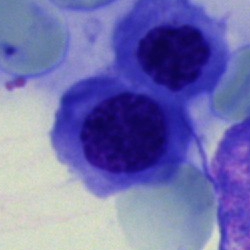

Q: Identify the cell.
A: It is a nucleated red cell.